Peripheral blood film · Romanowsky-type stain · 100× objective, oil immersion:
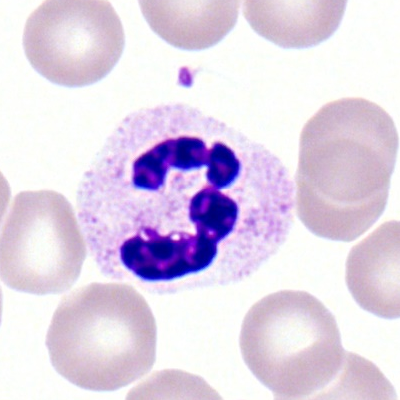Cell type — neutrophil (segmented).